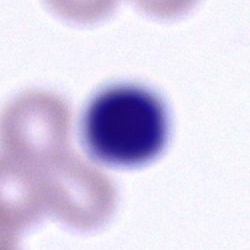
{"cell_type": "unidentifiable cell"}